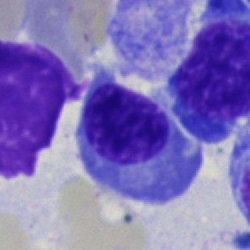

Morphology — nucleated red cell.